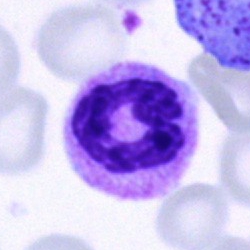{"cell_type": "neutrophil (segmented)", "lineage": "myeloid"}